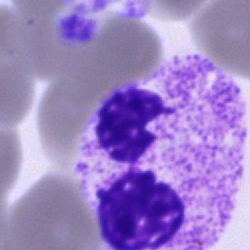

Cell — polymorphonuclear neutrophil.